Bone marrow aspirate smear; 250×250
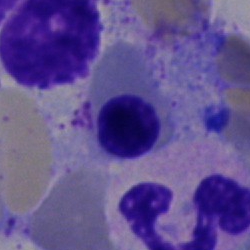 Specimen: bone marrow aspirate smear.
Cell type: nucleated red blood cell.
Lineage: erythroid.